Bone marrow aspirate smear
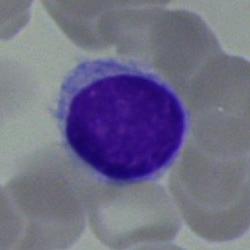Q: What is the morphological classification of this cell?
A: It is a lymphocyte.